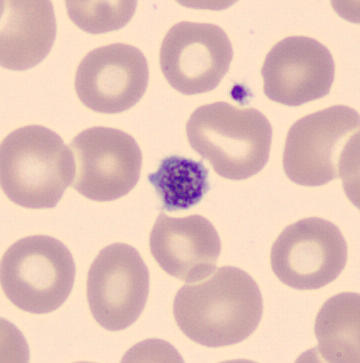Identified as a thrombocyte.